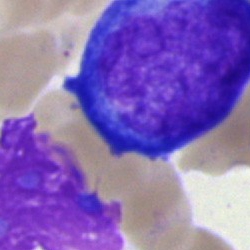Blast.